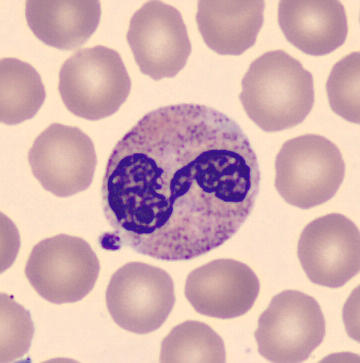 Acquisition: Peripheral blood smear.
Showing a segmented neutrophil.